Bone marrow smear:
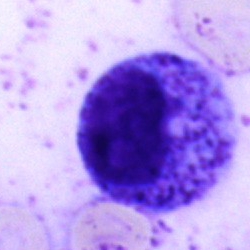Specimen: bone marrow aspirate smear.
Cell: progranulocyte.
Lineage: myeloid.